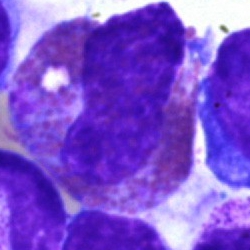

Eosinophilic granulocyte.